Cropped around one cell; bone marrow smear.
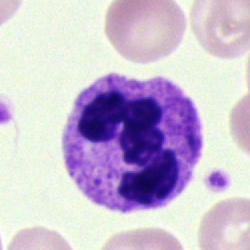The cell shown is a segmented neutrophil.